Bone marrow aspirate smear: 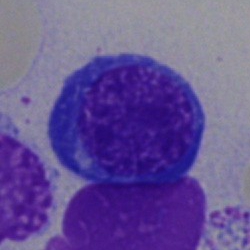
This is a normoblast.